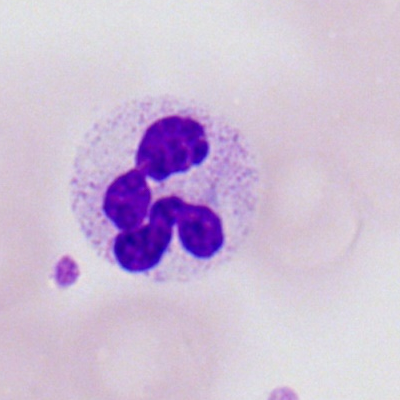
Classification = neutrophil (segmented).